Bone marrow smear
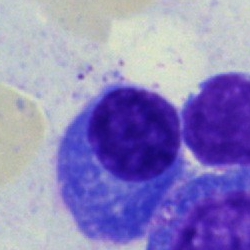

The cell type is plasma cell.